Bone marrow smear.
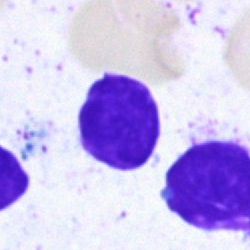Artefact.